Bone marrow aspirate smear: 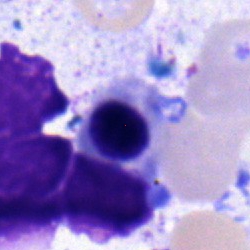 Showing an erythroblast.